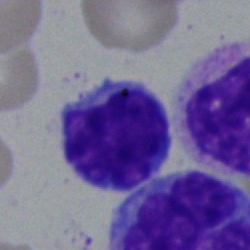

Impression — lymphocyte.